Bone marrow aspirate smear:
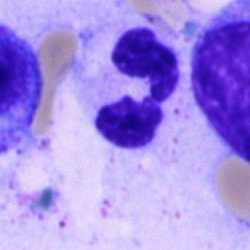
Showing a segmented neutrophil.